Pappenheim-stained · bone marrow aspirate smear · 40× oil immersion.
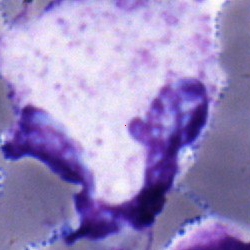

Cell type: polymorphonuclear neutrophil.